Bone marrow aspirate smear; 250 by 250 pixels:
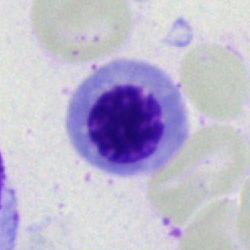

Morphology — nucleated red blood cell.